Bone marrow aspirate smear.
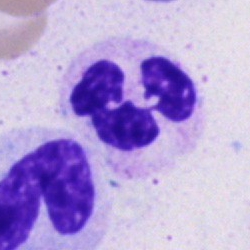
Specimen: bone marrow smear.
Morphological class: segmented neutrophil.
Lineage: myeloid.